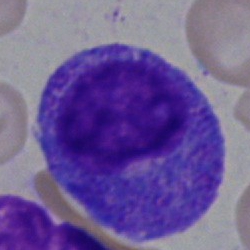
Morphology consistent with a promyelocyte.